Peripheral blood film.
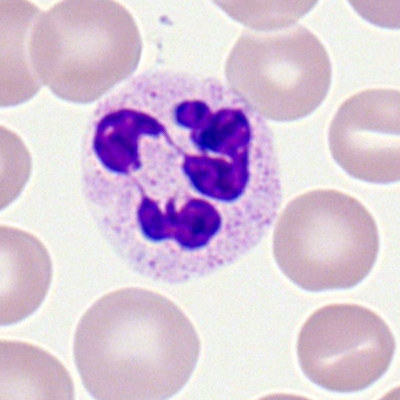Cell at the center identified as a neutrophil (segmented).